Bone marrow smear — 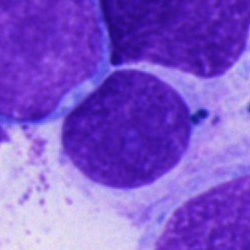
Morphology — unidentifiable cell.